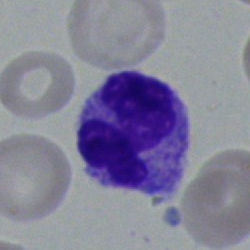 Impression — monocyte.